Bone marrow aspirate smear: 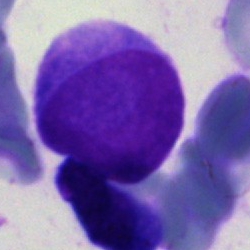
This is a blast.